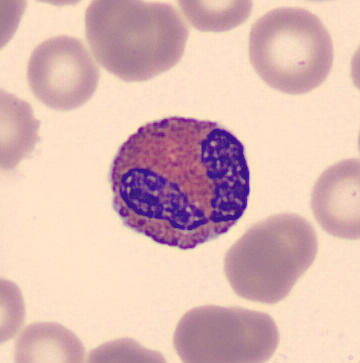 Morphological class = eosinophilic granulocyte.